Bone marrow smear — 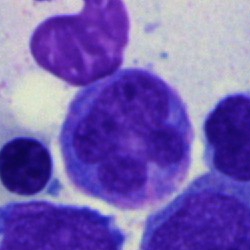 Specimen: bone marrow smear.
Cell: monocyte.
Lineage: myeloid.